Bone marrow aspirate smear: 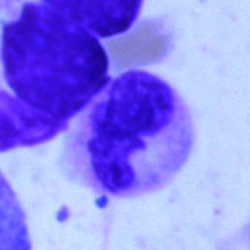Specimen: bone marrow smear.
Classification: polymorphonuclear neutrophil.
Lineage: myeloid.